MGG-stained · bone marrow smear — 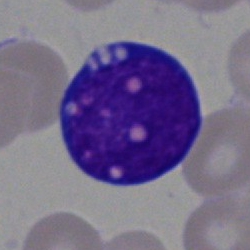

{"cell_type": "blast"}